Pappenheim-stained; bone marrow aspirate smear
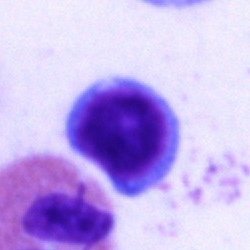

Cell type: lymphocyte.